Brightfield, 40× oil-immersion objective. Bone marrow smear. MGG-stained:
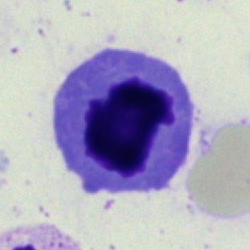

{"cell_type": "artifact"}